Peripheral blood film · single-cell crop.
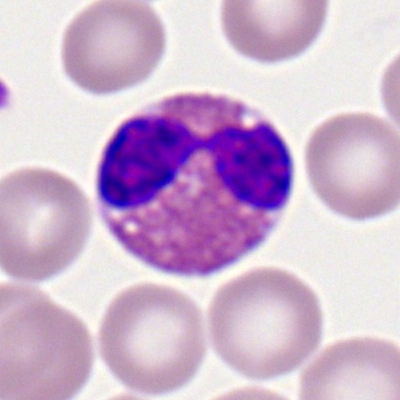Q: What cell is this?
A: This is an eosinophil.